May-Grünwald-Giemsa stain · bone marrow smear · cell of interest centered in the field:
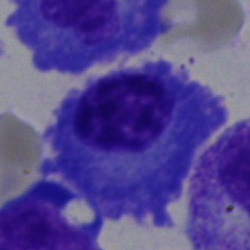The cell shown is a plasmacyte.